Bone marrow aspirate smear:
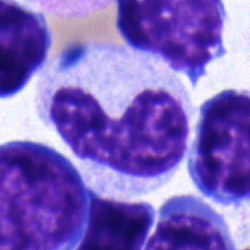

Q: Which cell type is shown here?
A: It is a band-form neutrophil.